Bone marrow aspirate smear. Field centered on one cell.
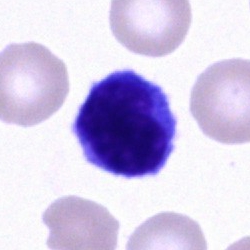

Cell type = lymphocyte.